Bone marrow aspirate smear. 40× oil immersion. Single-cell crop
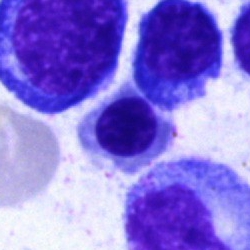

Q: What cell is this?
A: Normoblast.